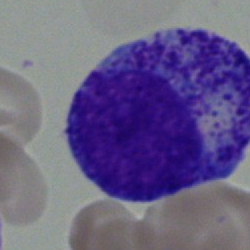 Specimen: bone marrow smear.
Cell: promyelocyte.
Lineage: myeloid.